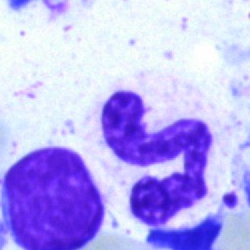The cell shown is a polymorphonuclear neutrophil.